Bone marrow aspirate smear.
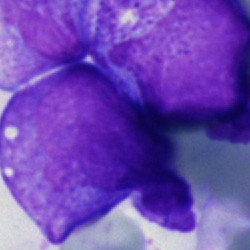

Morphological class: blast.